Cropped around one cell; peripheral blood film
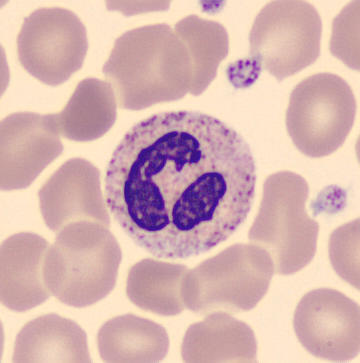
Cell: neutrophil (segmented).